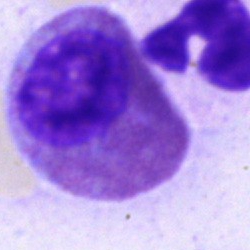

Q: Which cell type is shown here?
A: This is an eosinophilic granulocyte.